Bone marrow smear: 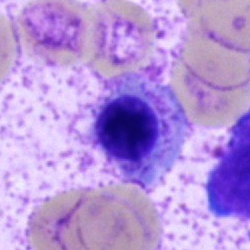
Morphology consistent with a normoblast.